Bone marrow aspirate smear; May-Grünwald-Giemsa/Pappenheim stain
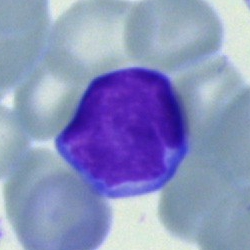
Cell at the center identified as a lymphocyte.